Bone marrow smear:
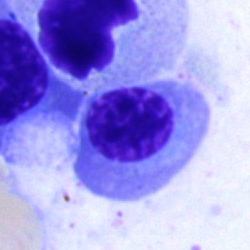 The cell shown is an erythroblast.